Single-cell crop. Bone marrow smear.
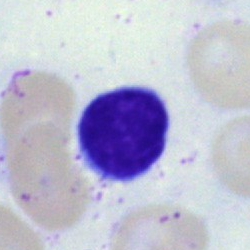 Impression → lymphocyte.